Bone marrow smear · field centered on one cell · May-Grünwald-Giemsa stain:
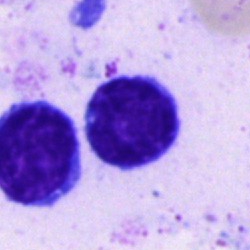The cell is lymphocyte.